250×250 px · bone marrow aspirate smear — 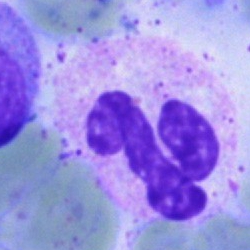

Q: Identify the cell.
A: A segmented neutrophil.